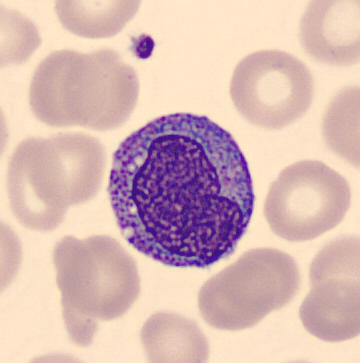

Automated cell imaging (CellaVision DM96). Peripheral blood smear.

Q: What is the morphological classification of this cell?
A: This is a monocyte.